Peripheral blood smear
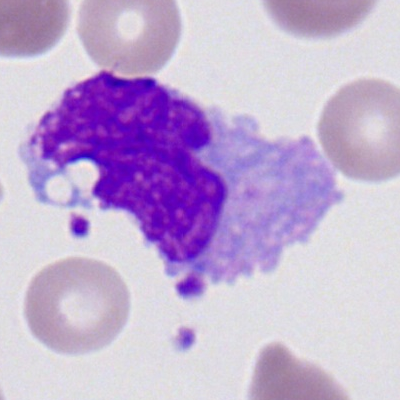The cell shown is a monocyte.